Bone marrow smear · cell of interest centered in the field: 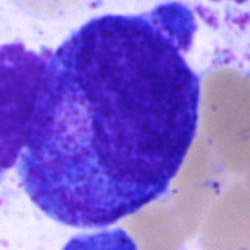The cell is promyelocyte.